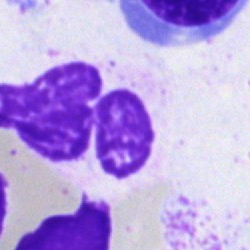 Cell type = neutrophil (segmented).